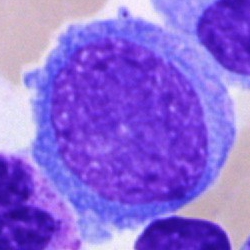

A blast.